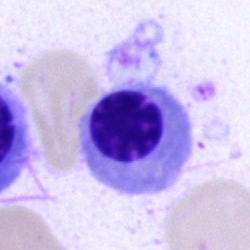Morphological class — nucleated red cell.